Bone marrow aspirate smear:
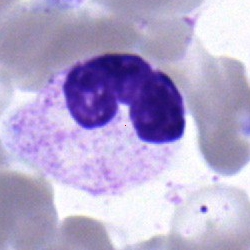
The cell shown is a band neutrophil.